Bone marrow smear; May-Grünwald-Giemsa stain.
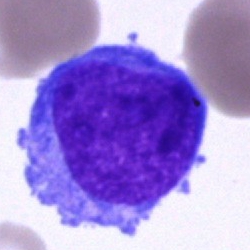
Classification — blast cell.